MGG-stained. Bone marrow aspirate smear
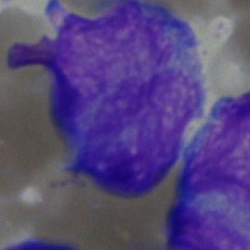

Morphological class: blast.